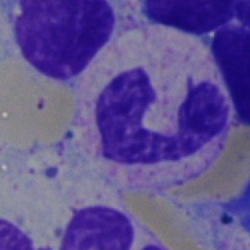
Bone marrow smear showing a polymorphonuclear neutrophil.